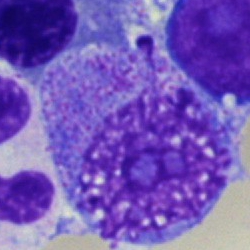 The cell shown is a progranulocyte.